Bone marrow smear. Brightfield microscopy, 40× oil immersion — 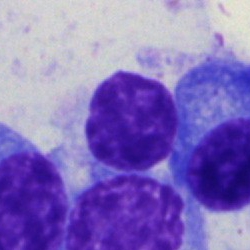

Morphology consistent with a plasmacyte.